250 by 250 pixels. Bone marrow smear — 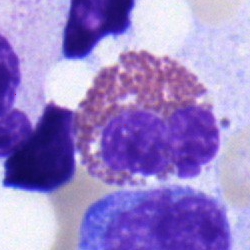 Classification: eosinophilic granulocyte.